May-Grünwald-Giemsa stain. Bone marrow aspirate smear.
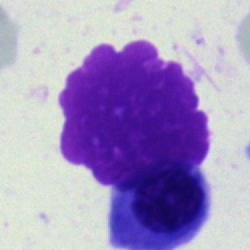 Classification: artifact.